Bone marrow smear. Field centered on one cell: 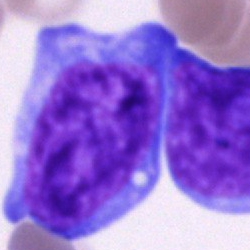

Blast cell.